Bone marrow aspirate smear — 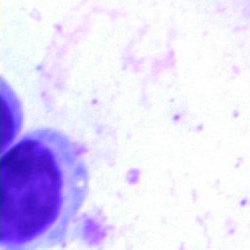 Cell type = artefact.